Bone marrow smear
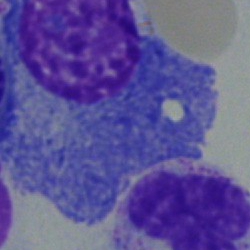

Morphology consistent with a plasma cell.